Brightfield microscopy, 40× oil immersion. Bone marrow smear:
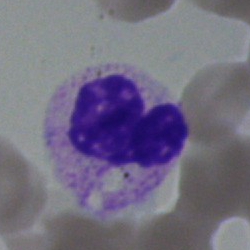Impression → stab cell.